Bone marrow aspirate smear. 40× oil immersion. Image size 250×250:
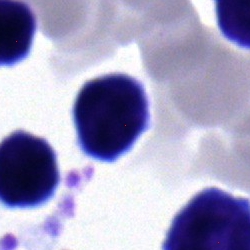 The cell shown is a lymphocyte.